Cell of interest centered in the field; bone marrow aspirate smear; Pappenheim-stained:
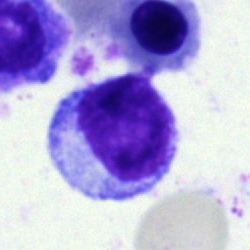Cell type = myelocyte.